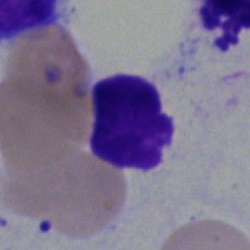 Q: What is shown here?
A: It is an artefact.